Bone marrow aspirate smear:
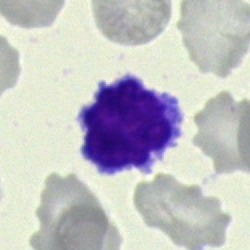 Cell = lymphocyte.